Bone marrow aspirate smear — 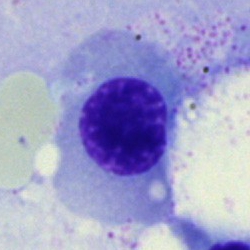

Q: What is shown here?
A: Nucleated red cell.